Bone marrow smear — 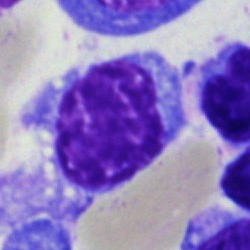Morphology → plasmacyte.